Bone marrow aspirate smear · 40× oil immersion — 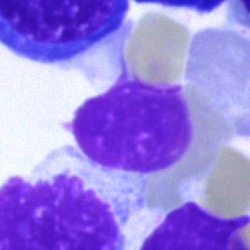This is an artifact.